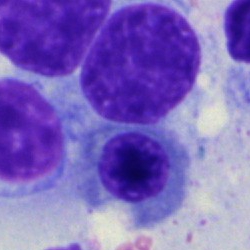 Nucleated red blood cell.